Peripheral blood smear — 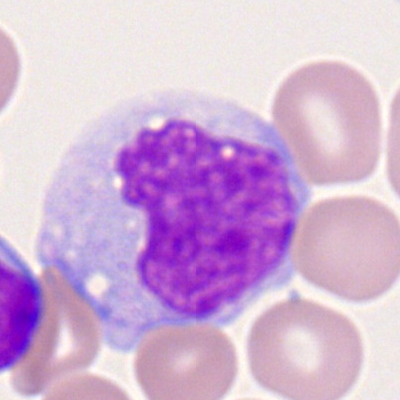 Cell = monocyte.